Field centered on one cell; bone marrow aspirate smear — 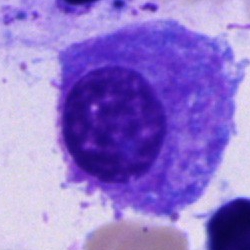
Q: Which cell type is shown here?
A: A plasmacyte.